Peripheral blood film — 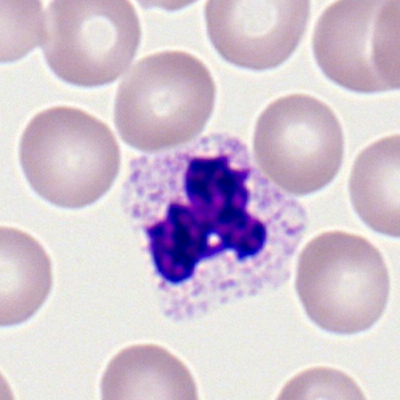
Polymorphonuclear neutrophil.